Bone marrow smear. Brightfield, 40× oil-immersion objective: 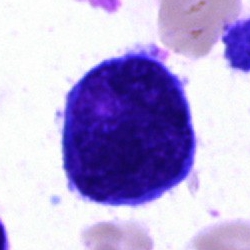

Specimen: bone marrow aspirate smear.
Cell type: blast cell.